250 by 250 pixels · bone marrow aspirate smear.
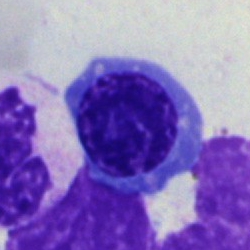
Specimen: bone marrow smear.
Cell type: nucleated red cell.
Lineage: erythroid.